May-Grünwald-Giemsa/Pappenheim stain; bone marrow aspirate smear: 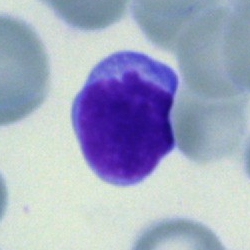This is a lymphocyte.